Bone marrow smear.
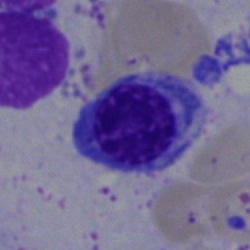 This is a nucleated red cell.